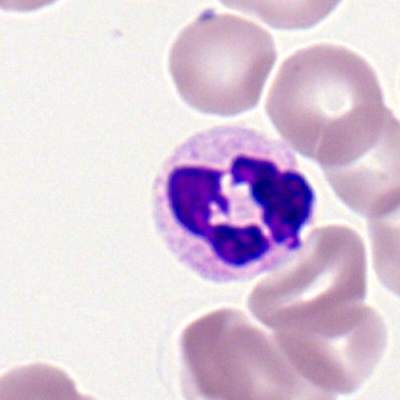

Morphology — polymorphonuclear neutrophil.